Bone marrow aspirate smear:
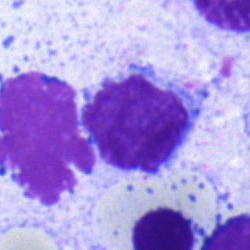The cell shown is a lymphocyte.